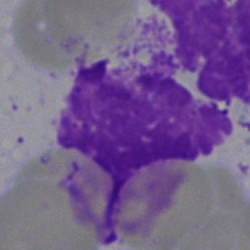
Q: What is shown here?
A: An artifact.